250×250. Bone marrow aspirate smear: 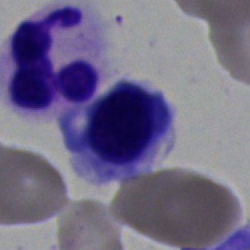 The cell is nucleated red blood cell.